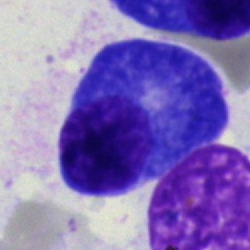 Q: What cell is this?
A: A plasmacyte.